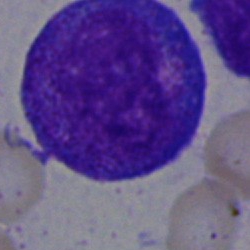
Cell type: progranulocyte.